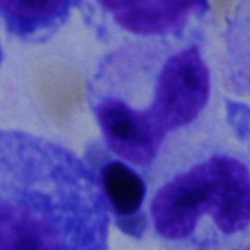
The cell shown is a band-form neutrophil.